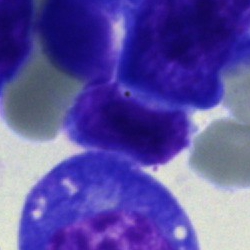

A lymphocyte.